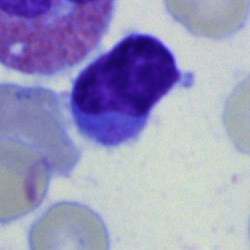The cell shown is a lymphocyte.